Bone marrow smear; 250×250: 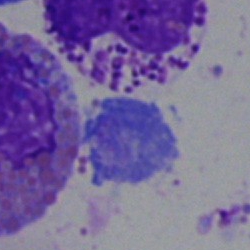 Specimen: bone marrow aspirate smear.
Cell type: basophil.
Lineage: myeloid.